Bone marrow smear
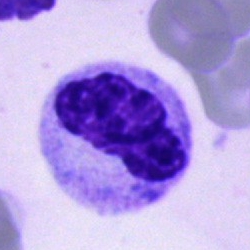 The classification is polymorphonuclear neutrophil.